400×400; peripheral blood film — 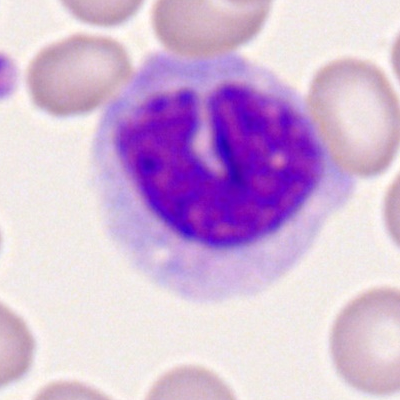Classification — monocyte.